May-Grünwald-Giemsa stain; bone marrow aspirate smear.
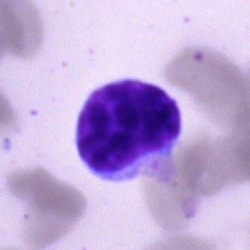This is a lymphocyte.